Bone marrow smear:
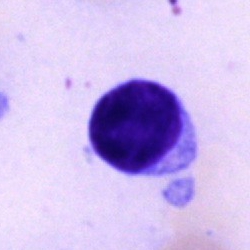

Morphological class: lymphocyte.